Bone marrow smear · field centered on one cell.
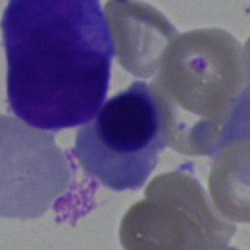 Q: What is shown here?
A: A nucleated red blood cell.